Field centered on one cell; bone marrow smear
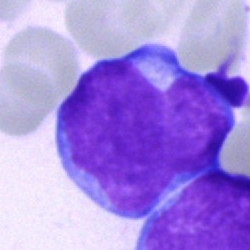

Q: What cell is this?
A: It is a blast.